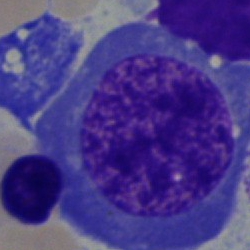Morphological class: erythroblast.